Bone marrow smear.
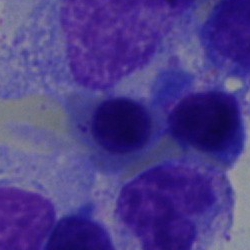 Classification — normoblast.